40× oil immersion. Bone marrow smear — 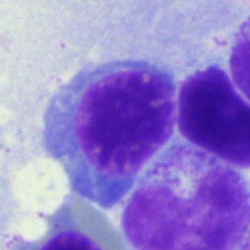 Morphological class = normoblast.